Bone marrow smear.
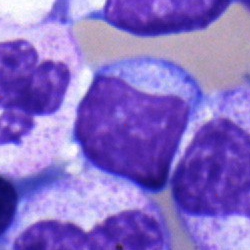

Classification: lymphocyte.